Bone marrow aspirate smear.
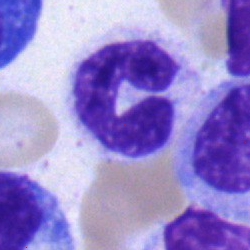
Impression → band-form neutrophil.